Bone marrow smear — 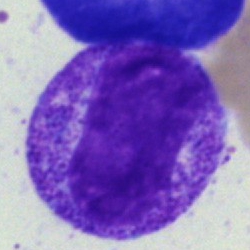
Cell type — metamyelocyte.